Cell of interest centered in the field. 250×250. Bone marrow smear
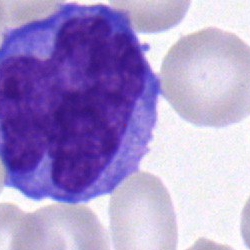

A monocyte.